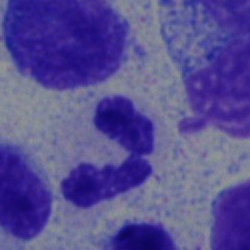Q: Which cell type is shown here?
A: This is a neutrophil (segmented).